Bone marrow smear · MGG-stained:
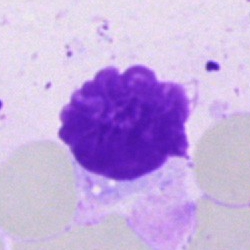 Specimen: bone marrow aspirate smear.
Cell: artifact.